Bone marrow smear: 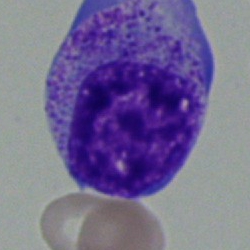Cell at the center identified as a progranulocyte.